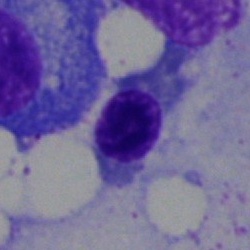

Specimen: bone marrow aspirate smear.
Classification: normoblast.